Peripheral blood smear.
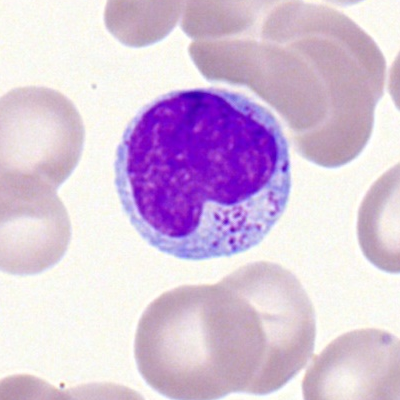
Specimen: peripheral blood smear.
Classification: typical lymphocyte.